Bone marrow smear; image size 250×250
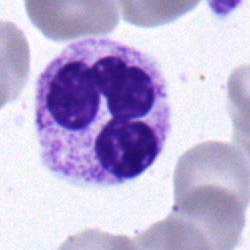
Specimen: bone marrow smear.
Cell type: neutrophil (segmented).